Brightfield microscopy, 40× oil immersion; bone marrow aspirate smear:
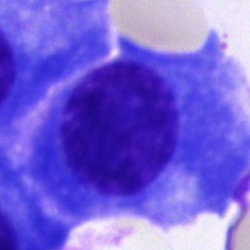
Specimen: bone marrow aspirate smear.
Cell type: plasma cell.
Lineage: lymphoid.